Bone marrow smear
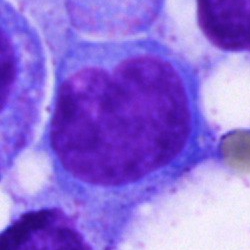

Classification — blast.